Bone marrow aspirate smear:
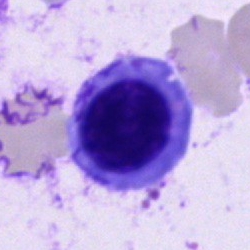 Classification — normoblast.